Peripheral blood smear · 100× oil immersion: 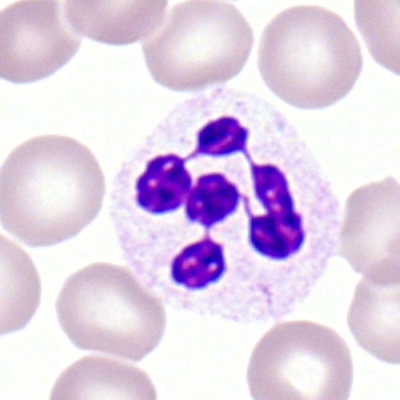

Q: Which cell type is shown here?
A: It is a neutrophil (segmented).